Bone marrow aspirate smear — 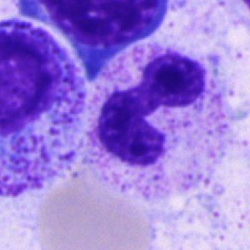 Morphological class: neutrophil (segmented).